40× objective, oil immersion. Single-cell crop. Bone marrow aspirate smear
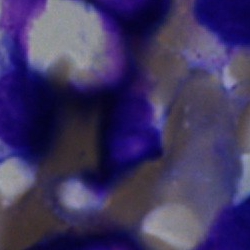 Morphology consistent with an artefact.